Bone marrow smear — 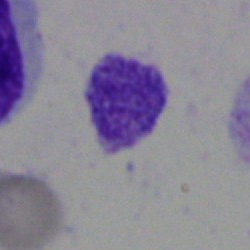Impression — artifact.